Image size 250×250 · bone marrow aspirate smear: 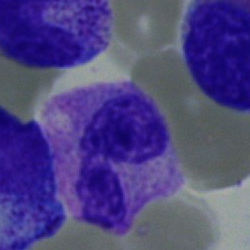
Polymorphonuclear neutrophil.